Bone marrow aspirate smear:
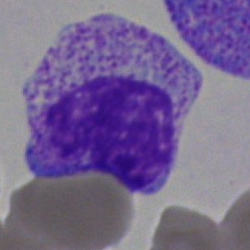Q: What is shown here?
A: A myelocyte.